Peripheral blood film; image size 400×400; Romanowsky-type stain — 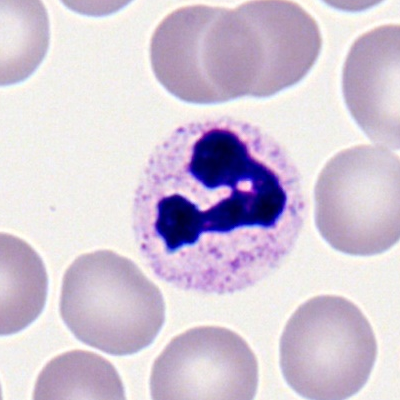
Polymorphonuclear neutrophil.